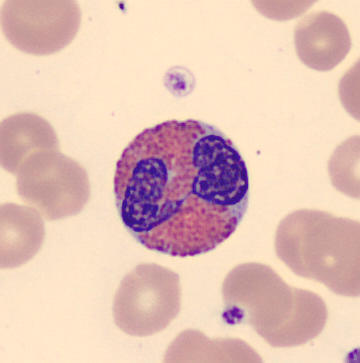
Morphology — eosinophil. Peripheral blood smear.